Bone marrow aspirate smear: 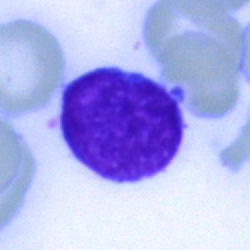Morphology consistent with a lymphocyte.